Bone marrow aspirate smear.
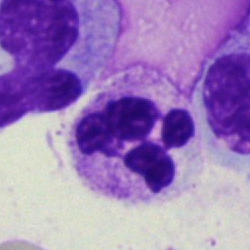Cell = polymorphonuclear neutrophil.